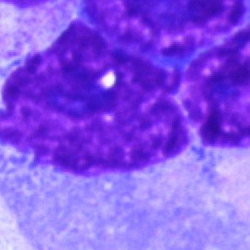Cell type — artefact.